40× objective, oil immersion. Bone marrow smear:
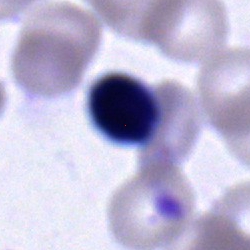 Specimen: bone marrow aspirate smear.
Cell type: lymphocyte.